Bone marrow smear · image size 250×250 — 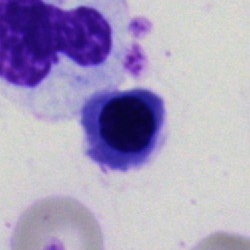Morphological class — nucleated red blood cell.